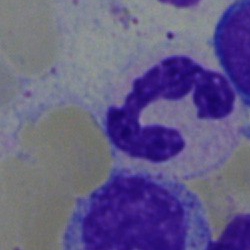 The cell type is segmented neutrophil.